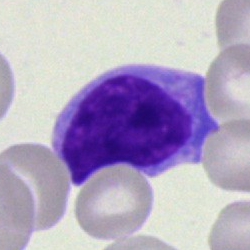

Single-cell crop from a bone marrow smear: lymphocyte.